Bone marrow smear:
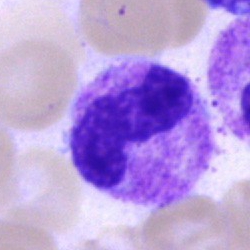The cell shown is a neutrophil (band).